Bone marrow smear.
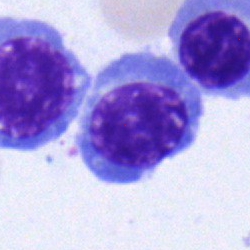Impression → nucleated red cell.